Cropped around one cell · bone marrow smear: 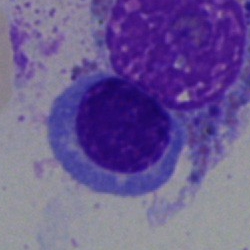 The cell shown is a normoblast.